Bone marrow aspirate smear; 250 by 250 pixels
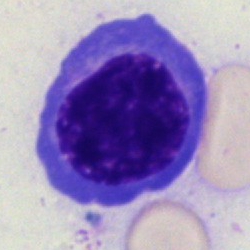 Morphological class — nucleated red cell.